Single-cell crop; 250×250; bone marrow aspirate smear: 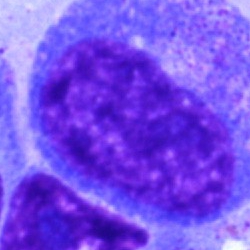

Morphology consistent with a progranulocyte.